May-Grünwald-Giemsa/Pappenheim stain · bone marrow aspirate smear · cell of interest centered in the field: 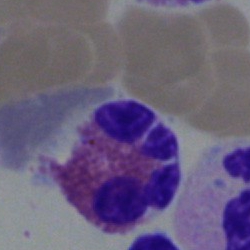 Cell at the center identified as an eosinophil.